Peripheral blood film
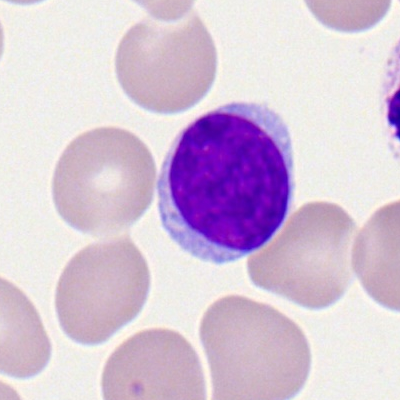 Impression → lymphocyte.